Bone marrow aspirate smear:
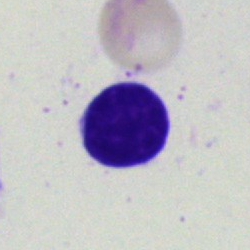
Q: Which cell type is shown here?
A: It is a lymphocyte.